Field centered on one cell · bone marrow aspirate smear.
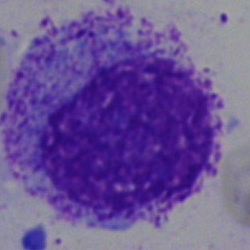
Q: What is shown here?
A: An artifact.